Bone marrow smear
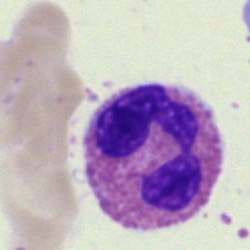

Classification — basophil.